Cell of interest centered in the field. Bone marrow aspirate smear.
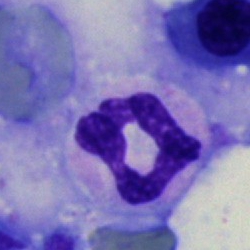

This is a neutrophil (segmented).